Bone marrow aspirate smear · single-cell crop:
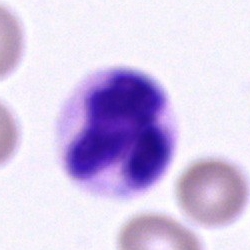The cell shown is a segmented neutrophil.